Peripheral blood smear.
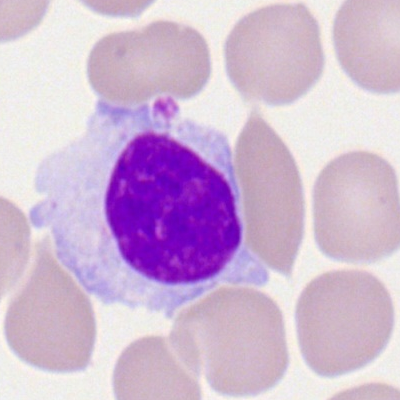Cell at the center identified as a lymphocyte.